40× objective, oil immersion; bone marrow aspirate smear; 250 by 250 pixels.
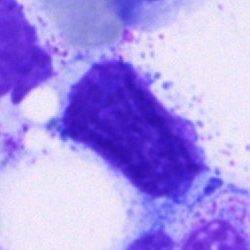 Q: What cell is this?
A: It is a lymphocyte.